Peripheral blood film; M8 digital microscope (Precipoint), 100× oil immersion — 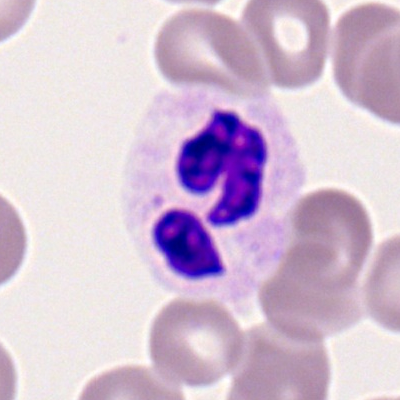

The cell shown is a neutrophil (segmented).